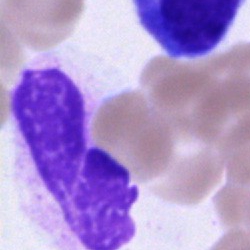
The classification is artifact.